Bone marrow smear · cell of interest centered in the field · MGG-stained.
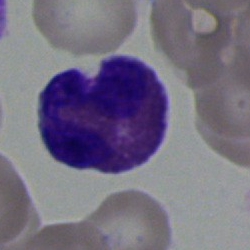
Cell: eosinophil.